Bone marrow aspirate smear
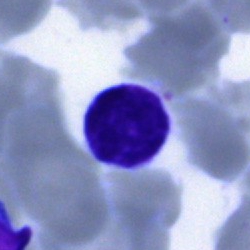
Cell at the center identified as a lymphocyte.